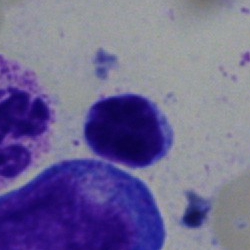Bone marrow aspirate smear, cell at the center — lymphocyte.